Bone marrow aspirate smear:
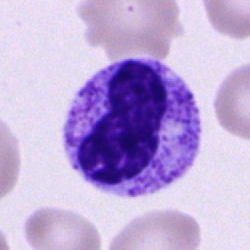 Q: What is shown here?
A: This is a neutrophil (band).